Peripheral blood smear
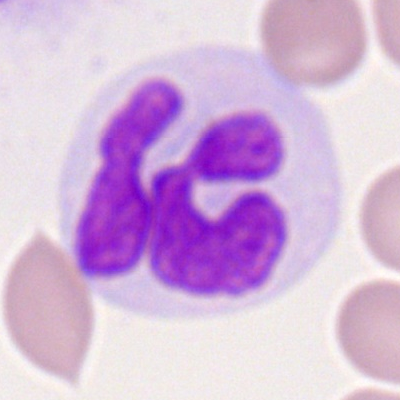Q: Which cell type is shown here?
A: It is a monocyte.